Bone marrow aspirate smear. 250×250 px
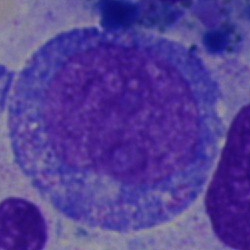
Cell — progranulocyte.